Brightfield microscopy, 40× oil immersion; bone marrow aspirate smear: 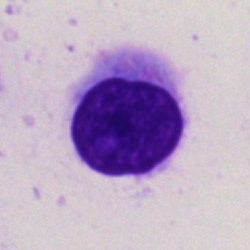
{"cell_type": "artefact"}